Bone marrow aspirate smear:
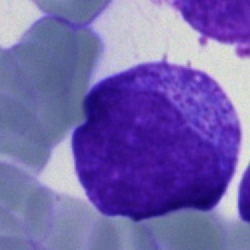
Specimen: bone marrow smear.
Classification: blast.